Bone marrow smear; MGG-stained; 40× oil immersion — 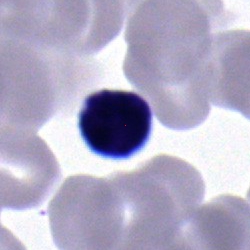 Q: What is the morphological classification of this cell?
A: It is a lymphocyte.